Bone marrow aspirate smear — 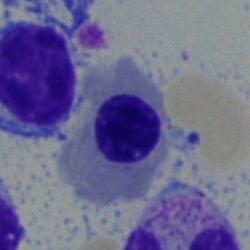Specimen: bone marrow smear.
Cell type: nucleated red blood cell.